May-Grünwald-Giemsa stain. 40× objective, oil immersion. Bone marrow aspirate smear — 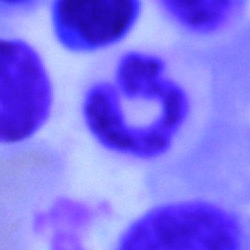 Showing a segmented neutrophil.